Bone marrow aspirate smear: 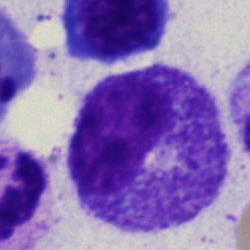Specimen: bone marrow aspirate smear.
Classification: progranulocyte.
Lineage: myeloid.